Bone marrow smear:
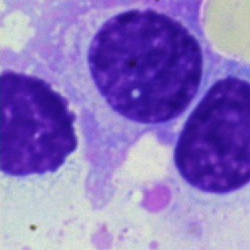 A plasmacyte.